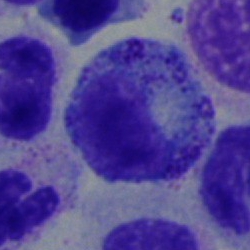

Morphology — myelocyte.